Bone marrow aspirate smear: 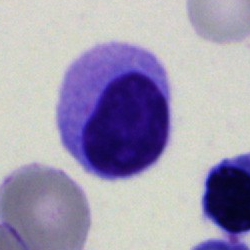 Morphology — lymphocyte.